Bone marrow smear: 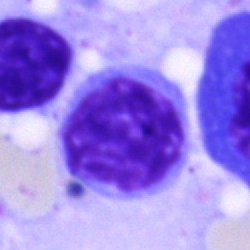 Cell = unidentifiable cell.